Bone marrow smear · brightfield microscopy, 40× oil immersion: 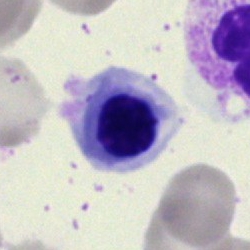

Classification = nucleated red cell.